MGG-stained. Bone marrow aspirate smear:
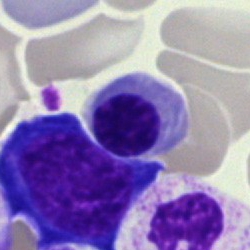

Q: What type of cell is this?
A: This is an erythroblast.